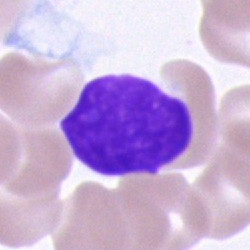

Single-cell crop from a bone marrow smear: unidentifiable cell.